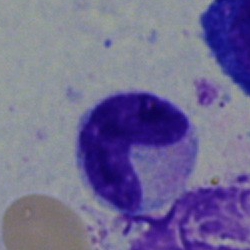A band neutrophil.